Bone marrow aspirate smear: 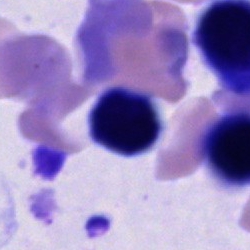
An unidentifiable cell.